Bone marrow aspirate smear:
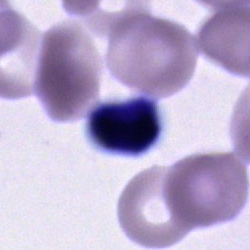
{"cell_type": "unidentifiable cell"}